Bone marrow smear — 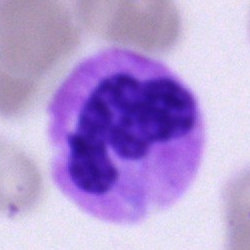

Q: Identify the cell.
A: Polymorphonuclear neutrophil.